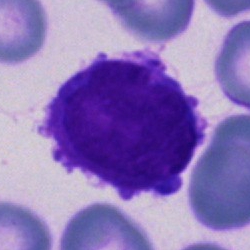
Bone marrow smear showing a blast.